Bone marrow smear: 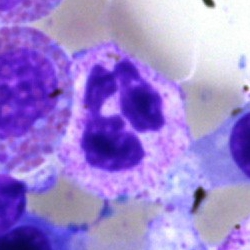
Specimen: bone marrow aspirate smear.
Cell type: polymorphonuclear neutrophil.
Lineage: myeloid.